Bone marrow aspirate smear · image size 250×250:
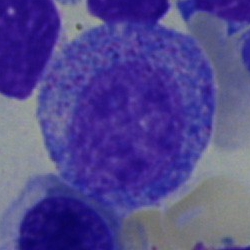 Cell type: progranulocyte.